Peripheral blood film; 100× objective, oil immersion; Romanowsky-type stain:
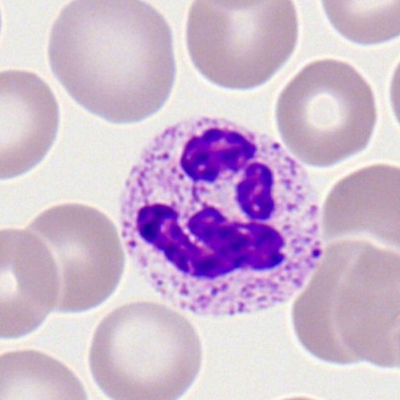
Specimen: peripheral blood smear.
Cell: segmented neutrophil.